Bone marrow smear:
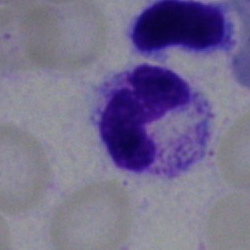
Q: Identify the cell.
A: Band neutrophil.